Bone marrow aspirate smear · cell of interest centered in the field.
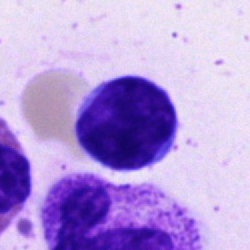
Specimen: bone marrow smear.
Cell type: lymphocyte.
Lineage: lymphoid.